Peripheral blood film; 360×363: 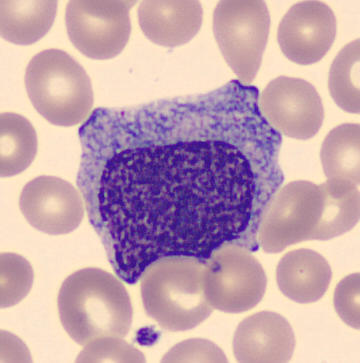

Cell at the center identified as a progranulocyte.